Bone marrow smear:
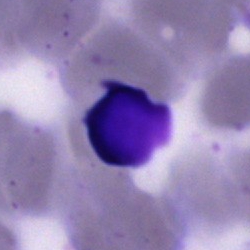 Morphological class: artefact.